Bone marrow smear: 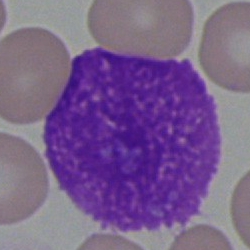Cell — artifact.